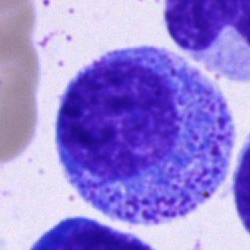Specimen: bone marrow aspirate smear.
Classification: promyelocyte.
Lineage: myeloid.